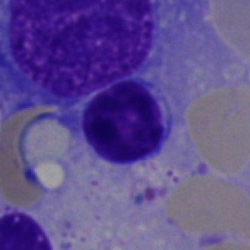 Classification = lymphocyte.